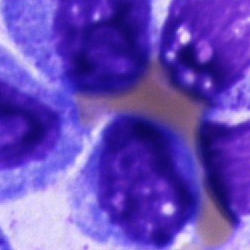
Impression — unidentifiable cell.